Bone marrow smear; 40× oil immersion:
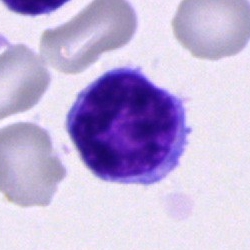
A lymphocyte.